Bone marrow aspirate smear. 40× oil immersion.
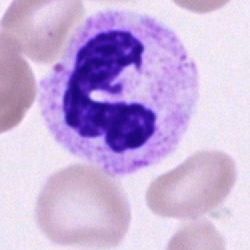
Impression → neutrophil (segmented).